Bone marrow aspirate smear — 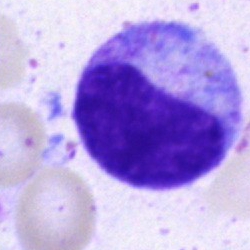
The cell type is promyelocyte.